Bone marrow aspirate smear.
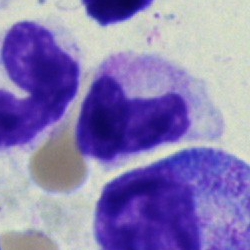Morphology consistent with a band-form neutrophil.